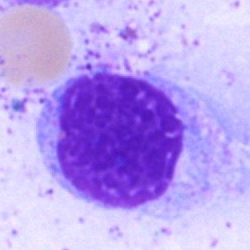 Q: What is shown here?
A: Artefact.